Bone marrow smear
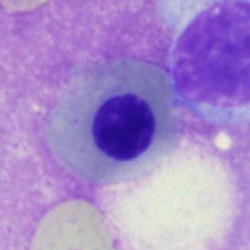

Specimen: bone marrow aspirate smear.
Cell: nucleated red cell.